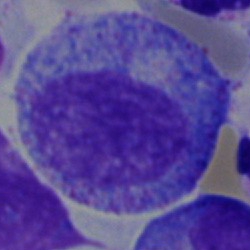 Classification = progranulocyte.